May-Grünwald-Giemsa/Pappenheim stain. Single-cell crop. Bone marrow smear — 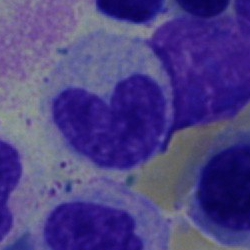
Morphology — neutrophil (band).